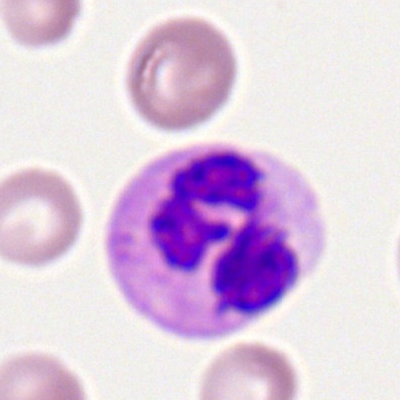

Impression — neutrophil (segmented).